Bone marrow smear: 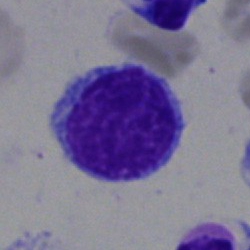 {"cell_type": "lymphocyte"}